Peripheral blood smear. Field centered on one cell
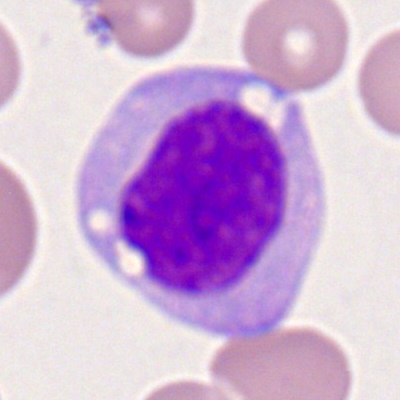The morphological class is monoblast.